Bone marrow aspirate smear
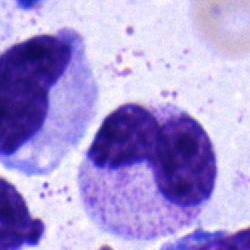Band-form neutrophil.